Bone marrow smear — 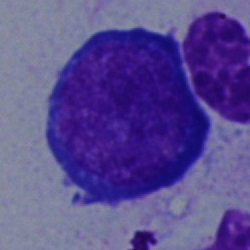 Showing a proerythroblast.